Single-cell crop. Pappenheim-stained. Bone marrow smear — 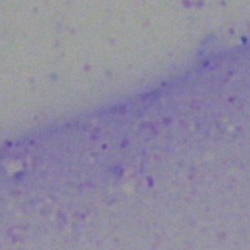
Cell type = artifact.